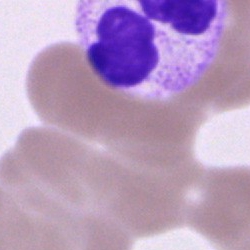

{"cell_type": "unidentifiable cell"}